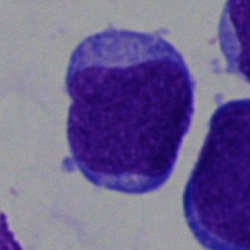 Single-cell crop from a bone marrow smear: blast.